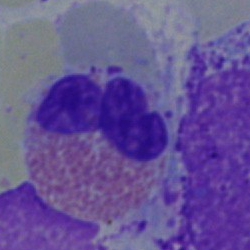
The morphological class is eosinophil.